Bone marrow smear · May-Grünwald-Giemsa/Pappenheim stain · 40× oil immersion
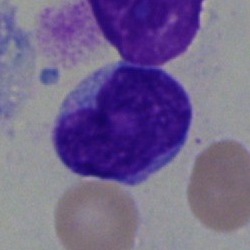 Q: What cell is this?
A: This is a blast cell.